Bone marrow aspirate smear:
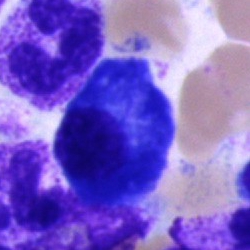

Q: What is shown here?
A: This is a plasmacyte.